Cell of interest centered in the field. Bone marrow aspirate smear:
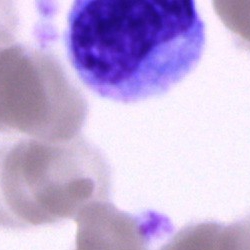Morphology — unidentifiable cell.